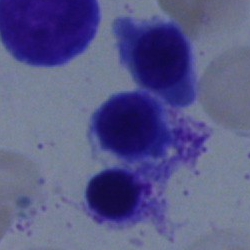Specimen: bone marrow smear.
Classification: nucleated red blood cell.
Lineage: erythroid.